40× oil immersion · bone marrow aspirate smear · image size 250×250: 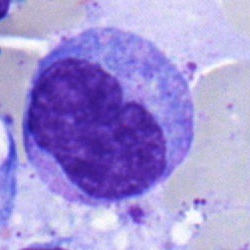

Morphological class — monocyte.